40× oil immersion; bone marrow smear
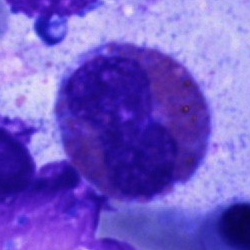 Specimen: bone marrow smear.
Classification: eosinophil.
Lineage: myeloid.